Bone marrow aspirate smear — 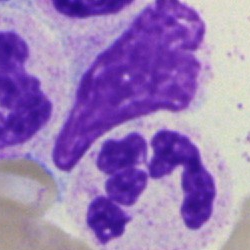 Impression → neutrophil (segmented).